Brightfield, 100× oil-immersion objective; peripheral blood film.
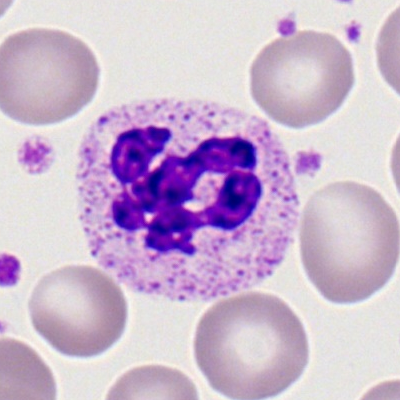 Cell type = segmented neutrophil.